Bone marrow aspirate smear. Brightfield microscopy, 40× oil immersion.
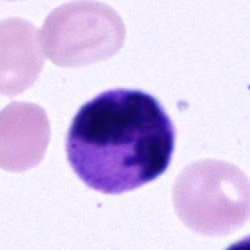

Q: What cell is this?
A: Neutrophil (segmented).